Bone marrow aspirate smear
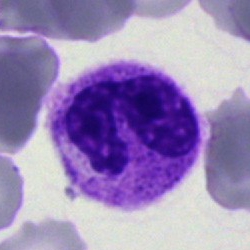

Cell at the center identified as a segmented neutrophil.